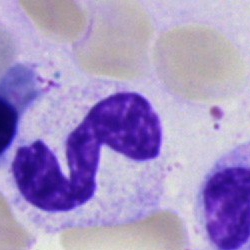 Classification = polymorphonuclear neutrophil.